Bone marrow smear · image size 250×250: 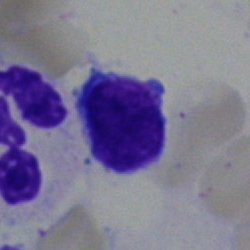Q: What type of cell is this?
A: Lymphocyte.